100× oil immersion, 14.14 px/µm; peripheral blood smear — 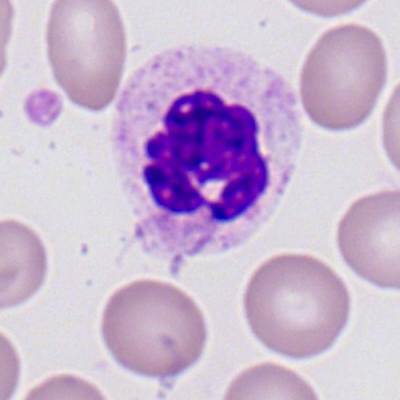Showing a polymorphonuclear neutrophil.